Brightfield microscopy, 40× oil immersion · bone marrow aspirate smear.
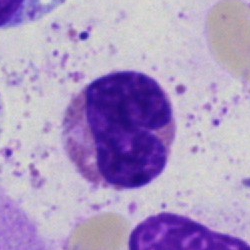

Morphological class = eosinophilic granulocyte.